Bone marrow aspirate smear. 40× oil immersion
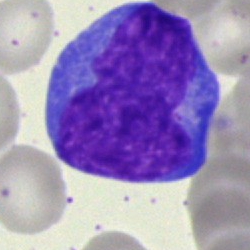 Blast.